Bone marrow smear: 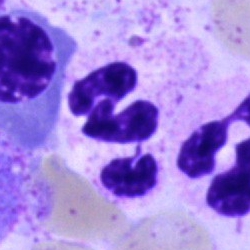

Morphology consistent with a segmented neutrophil.